Bone marrow aspirate smear.
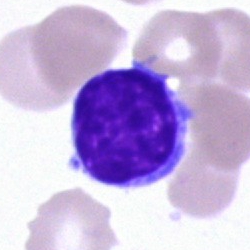 Q: Which cell type is shown here?
A: Lymphocyte.